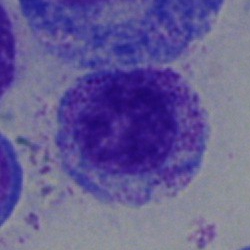

The cell shown is a myelocyte.